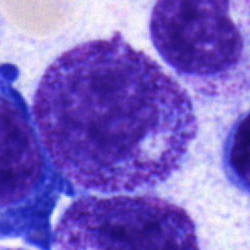 Bone marrow aspirate smear, cell at the center — myelocyte.